Cell of interest centered in the field · bone marrow smear:
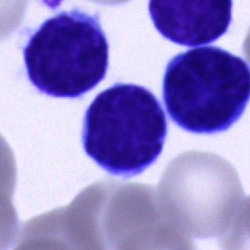Specimen: bone marrow aspirate smear.
Morphological class: lymphocyte.
Lineage: lymphoid.